Bone marrow aspirate smear:
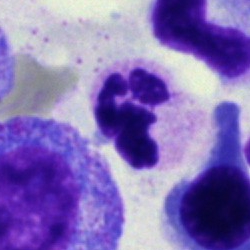

Q: What is the morphological classification of this cell?
A: This is a polymorphonuclear neutrophil.